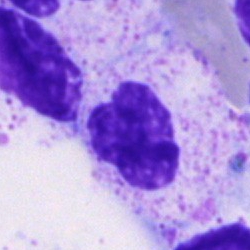Cell: segmented neutrophil.